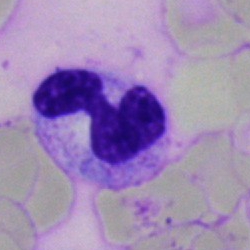

Cell at the center identified as a neutrophil (segmented).